Bone marrow aspirate smear. Single-cell crop: 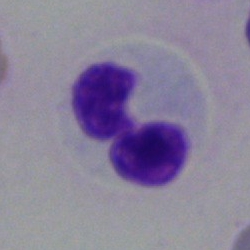

Cell at the center identified as a neutrophil (segmented).